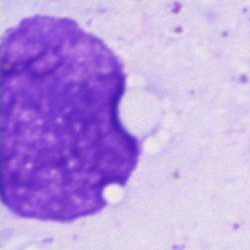

Specimen: bone marrow smear.
Morphological class: artifact.